Field centered on one cell · bone marrow aspirate smear · image size 250×250.
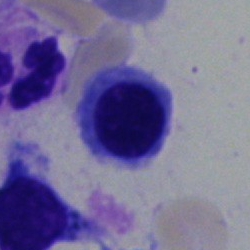
Morphology → nucleated red cell.